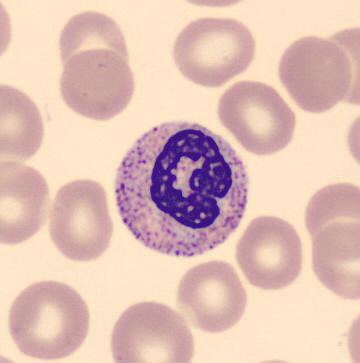

Peripheral blood film.
The cell is band-form neutrophil.